Bone marrow aspirate smear.
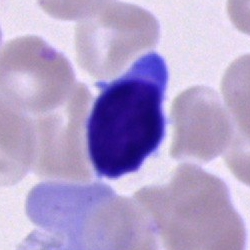Specimen: bone marrow smear.
Classification: lymphocyte.
Lineage: lymphoid.